Bone marrow aspirate smear · single-cell crop
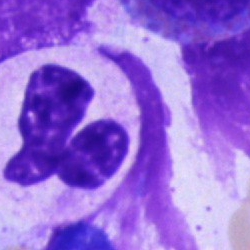

This is a neutrophil (segmented).